Bone marrow aspirate smear — 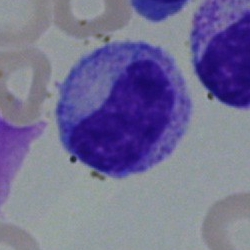Specimen: bone marrow aspirate smear.
Classification: metamyelocyte.
Lineage: myeloid.